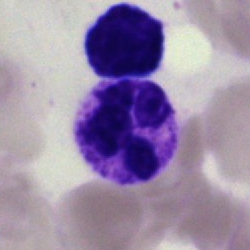
Specimen: bone marrow aspirate smear.
Classification: segmented neutrophil.
Lineage: myeloid.